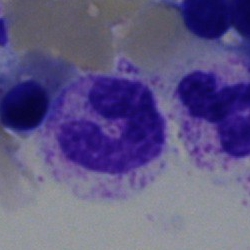 Bone marrow smear showing a neutrophil (segmented).